Bone marrow aspirate smear; May-Grünwald-Giemsa/Pappenheim stain: 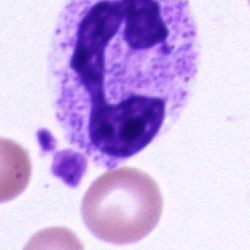

The cell type is segmented neutrophil.